Image size 250×250. Bone marrow aspirate smear
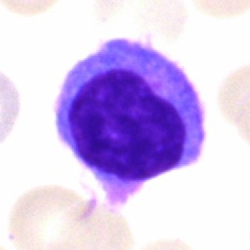Showing a lymphocyte.